Bone marrow aspirate smear: 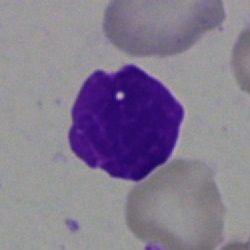Specimen: bone marrow aspirate smear.
Morphological class: artefact.